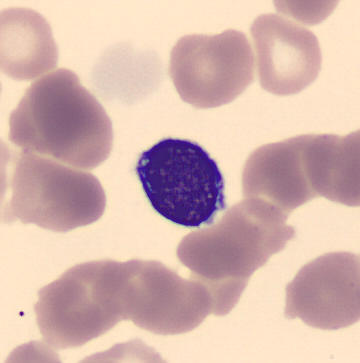Lymphocyte.